400×400 px; 100× oil immersion, 14.14 px/µm; peripheral blood film:
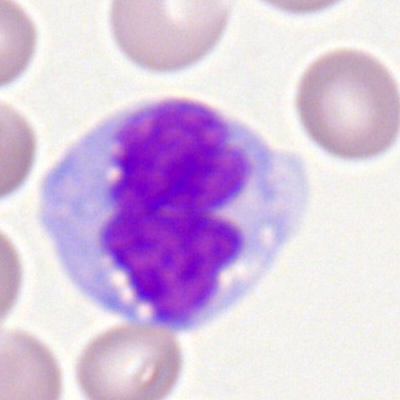 A monocyte.